Bone marrow aspirate smear:
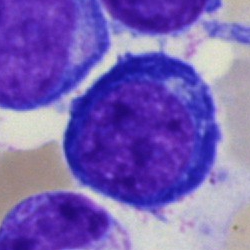

An erythroblast.